Bone marrow aspirate smear; 250×250; cropped around one cell:
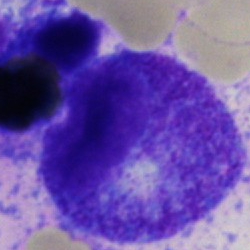Morphology consistent with a promyelocyte.